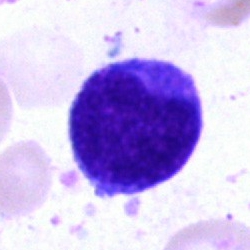 Cell type: blast.